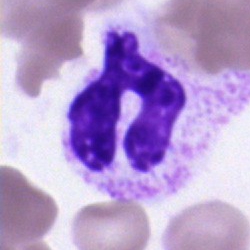Q: What cell is this?
A: It is a segmented neutrophil.